Bone marrow smear — 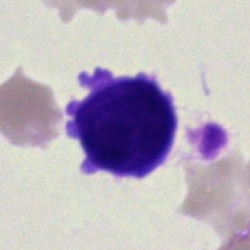The cell type is blast.